Bone marrow aspirate smear: 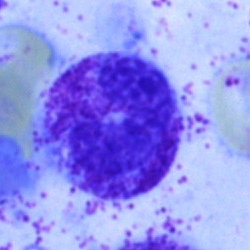
Morphology — segmented neutrophil.